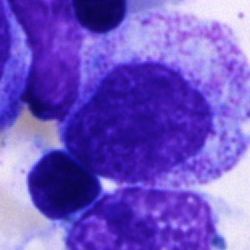

This is a promyelocyte.